Bone marrow smear:
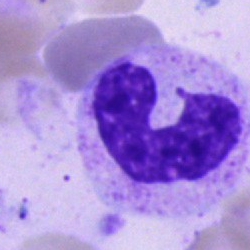 {"cell_type": "neutrophil (band)"}